Single-cell crop; 400 by 400 pixels; peripheral blood smear: 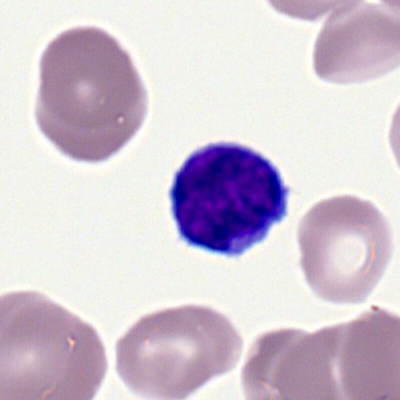Lymphocyte.